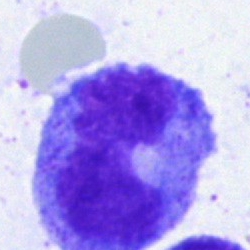

Monocyte.